Bone marrow smear
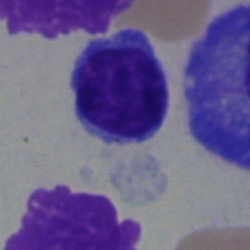 Classification: lymphocyte.